Bone marrow smear:
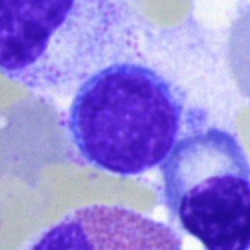 Specimen: bone marrow smear.
Cell type: lymphocyte.
Lineage: lymphoid.